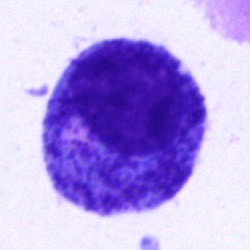The morphological class is promyelocyte.